Bone marrow aspirate smear · May-Grünwald-Giemsa stain:
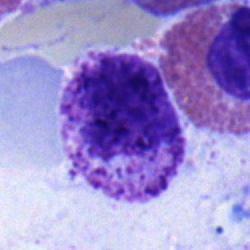

{"cell_type": "basophil"}